Bone marrow aspirate smear · 250 by 250 pixels — 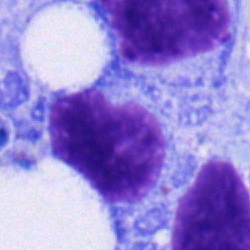

The cell type is lymphocyte.